Peripheral blood film — 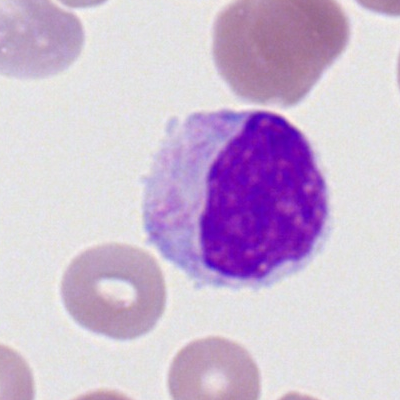 This is a typical lymphocyte.